360 by 363 pixels; peripheral blood film; CellaVision DM96 — 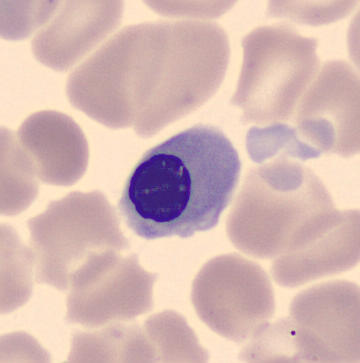{"cell_type": "nucleated red blood cell", "lineage": "erythroid"}